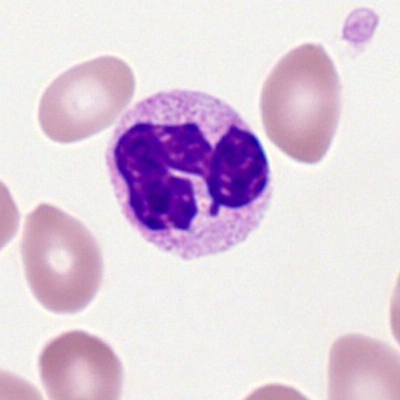
The cell type is segmented neutrophil.